May-Grünwald-Giemsa/Pappenheim stain. Bone marrow smear:
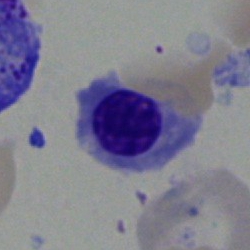Erythroblast.